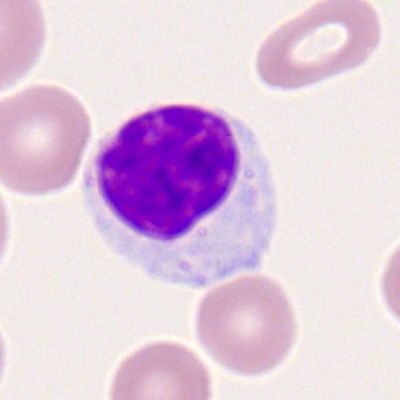 Morphology consistent with a lymphocyte.